MGG-stained. Bone marrow aspirate smear.
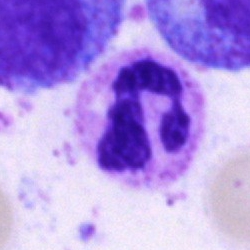Morphology consistent with a polymorphonuclear neutrophil.